Bone marrow smear.
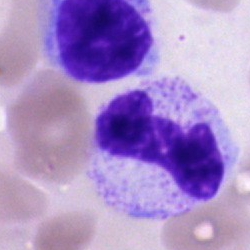
The morphological class is neutrophil (segmented).